Cell of interest centered in the field · 250×250 · bone marrow smear.
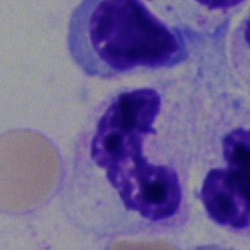
Impression → polymorphonuclear neutrophil.